Cell of interest centered in the field · bone marrow aspirate smear — 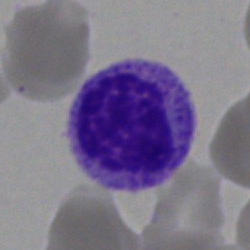

Q: What cell is this?
A: A myelocyte.